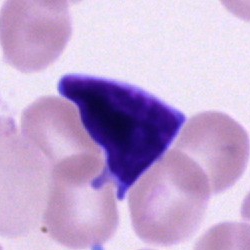 Classification — lymphocyte.